Image size 400×400. Cropped around one cell. Peripheral blood film — 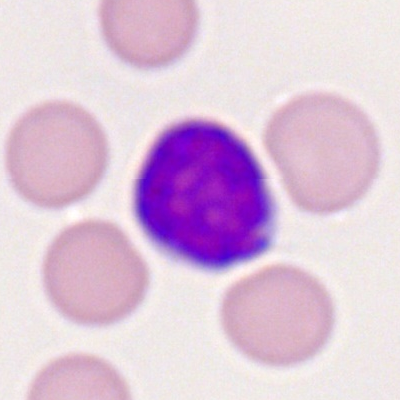
Morphology — lymphocyte.